Bone marrow aspirate smear · field centered on one cell · 40× objective, oil immersion:
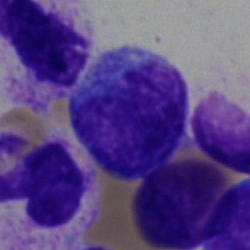
Q: What type of cell is this?
A: It is a lymphocyte.